Pappenheim-stained; bone marrow smear
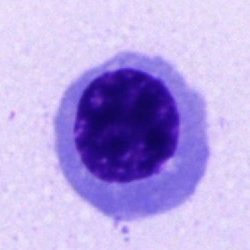 Q: What is shown here?
A: This is a normoblast.